May-Grünwald-Giemsa stain; bone marrow aspirate smear — 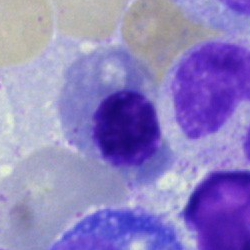Morphological class — nucleated red cell.